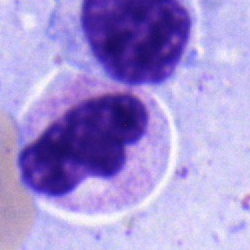
Cell type = band-form neutrophil.